Bone marrow smear.
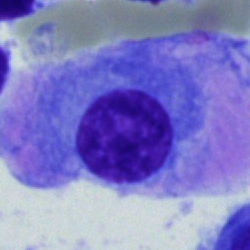 Morphological class: plasma cell.